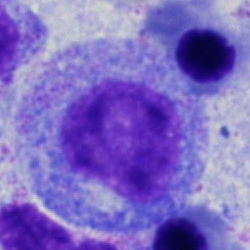

A progranulocyte.